250 by 250 pixels · bone marrow aspirate smear
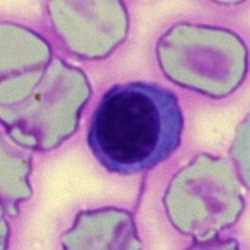
{"cell_type": "erythroblast", "lineage": "erythroid"}